250×250 px. Brightfield, 40× oil-immersion objective. Bone marrow smear — 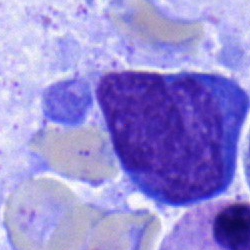 Showing a blast.